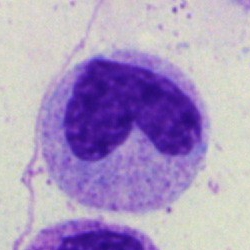
Cell type: band neutrophil.